Bone marrow aspirate smear · Pappenheim-stained · single-cell crop: 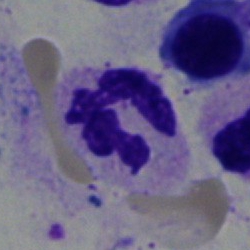

Specimen: bone marrow smear.
Cell type: polymorphonuclear neutrophil.
Lineage: myeloid.